Bone marrow aspirate smear — 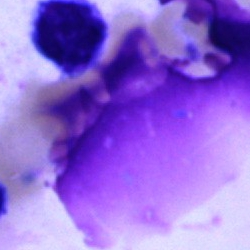
{"cell_type": "artifact"}